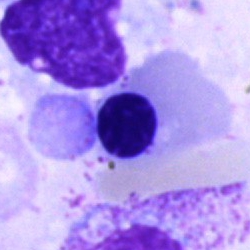 Q: What is the morphological classification of this cell?
A: An unidentifiable cell.